Bone marrow aspirate smear — 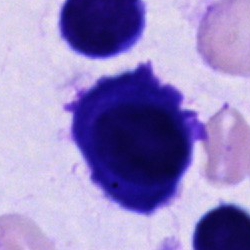 Cell — plasmacyte.